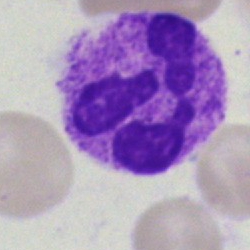{"cell_type": "neutrophil (segmented)"}